Bone marrow aspirate smear: 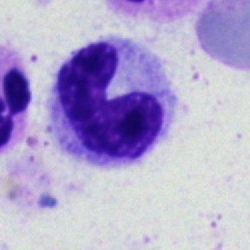 Q: What cell is this?
A: A neutrophil (band).